Peripheral blood film — 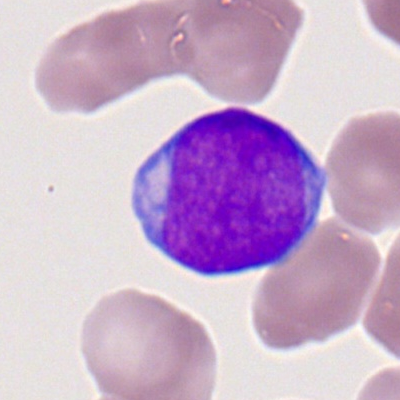 Q: What is shown here?
A: Myeloblast.